May-Grünwald-Giemsa/Pappenheim stain · bone marrow aspirate smear
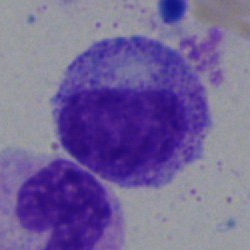
Q: What type of cell is this?
A: A promyelocyte.